Peripheral blood smear:
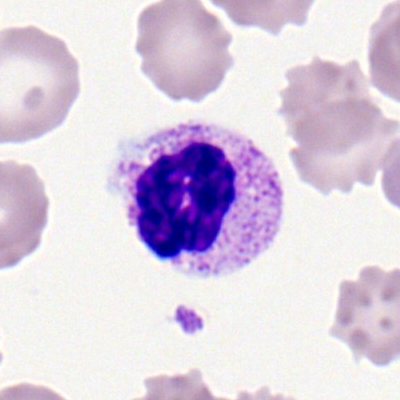

Morphological class = neutrophil (segmented).